Bone marrow aspirate smear: 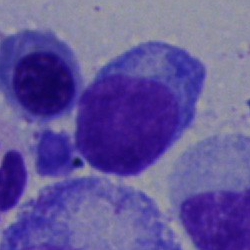Cell type: lymphocyte.